Bone marrow smear. Image size 250×250.
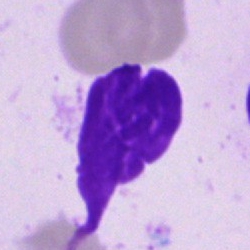Morphological class: artifact.